Bone marrow aspirate smear:
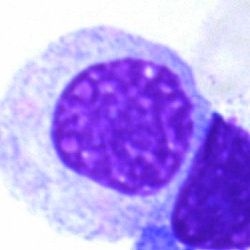 Q: What is shown here?
A: This is an artefact.